Peripheral blood smear. Image size 360×363.
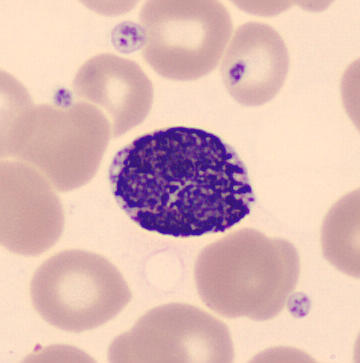Basophil.